Bone marrow smear.
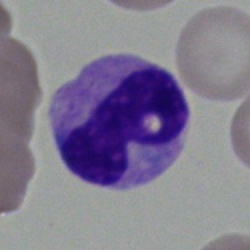
Classification: stab cell.